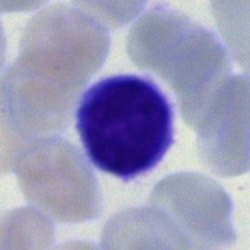 Specimen: bone marrow aspirate smear.
Cell: lymphocyte.
Lineage: lymphoid.